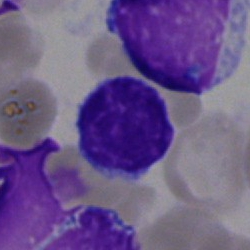Q: What is the morphological classification of this cell?
A: A lymphocyte.